Bone marrow smear. Single-cell crop:
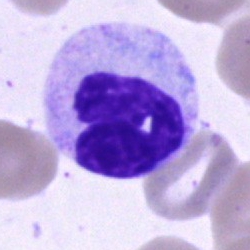 Morphology — polymorphonuclear neutrophil.